250×250. Bone marrow smear — 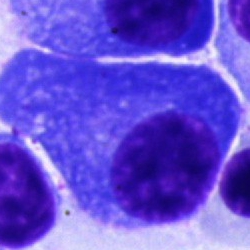

Morphology consistent with a plasmacyte.